Bone marrow aspirate smear
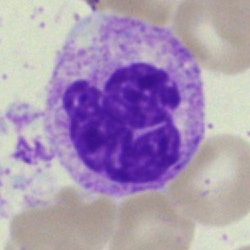
Cell at the center identified as a segmented neutrophil.